Bone marrow smear. Cell of interest centered in the field: 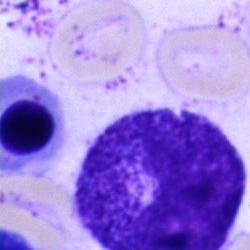
Promyelocyte.